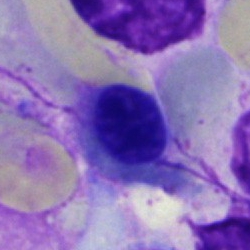The cell is normoblast.